40× objective, oil immersion · bone marrow smear · field centered on one cell:
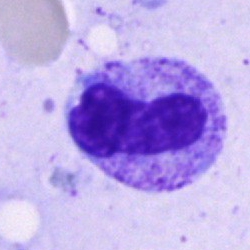Impression — band-form neutrophil.